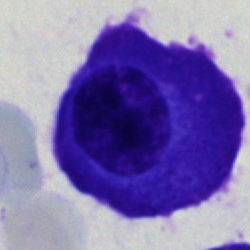

Q: What is the morphological classification of this cell?
A: This is a plasma cell.